Bone marrow smear · Pappenheim-stained · 250×250 px — 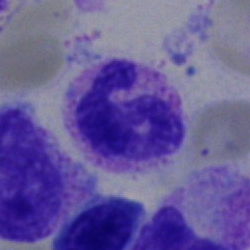

Cell type: polymorphonuclear neutrophil.